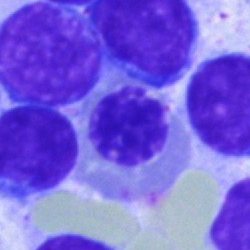
Q: What is shown here?
A: A normoblast.